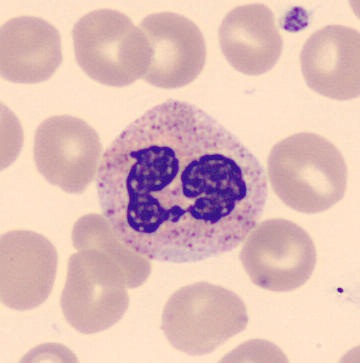 Preparation: Automated cell imaging (CellaVision DM96).

Specimen: peripheral blood film.
Cell: segmented neutrophil.